Bone marrow aspirate smear.
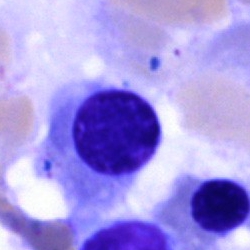
Erythroblast.